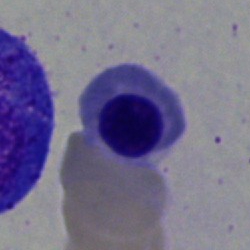
{"cell_type": "normoblast", "lineage": "erythroid"}